May-Grünwald-Giemsa/Pappenheim stain. Bone marrow aspirate smear. 250×250 px:
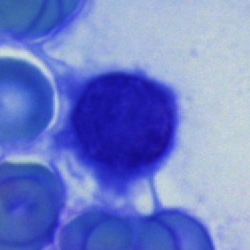
This is a lymphocyte.